Field centered on one cell · bone marrow smear · 40× objective, oil immersion — 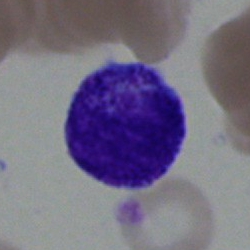
Showing a myelocyte.